Bone marrow smear.
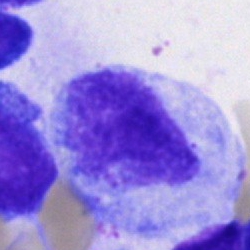 Showing an unidentifiable cell.